Bone marrow smear:
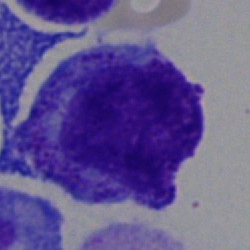 The morphological class is progranulocyte.